Bone marrow aspirate smear. Cell of interest centered in the field. Pappenheim-stained
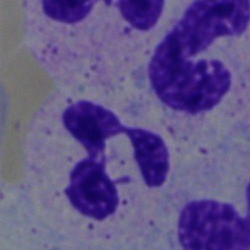
The cell type is neutrophil (segmented).